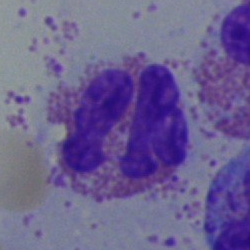
Morphological class = eosinophilic granulocyte.